Peripheral blood film; single-cell crop.
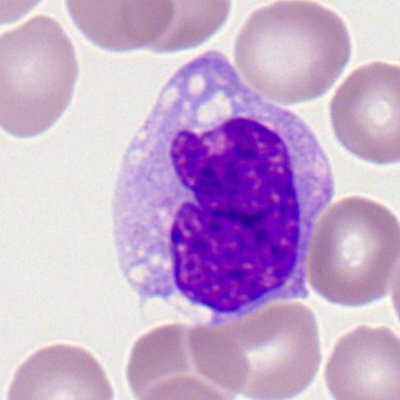

Cell: monocyte.